Bone marrow smear: 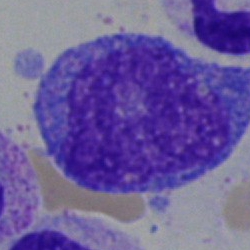 Morphology consistent with a progranulocyte.